Bone marrow smear; brightfield, 40× oil-immersion objective:
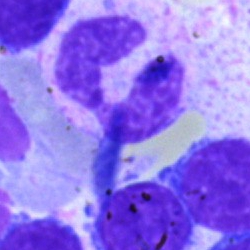
Morphology → neutrophil (segmented).